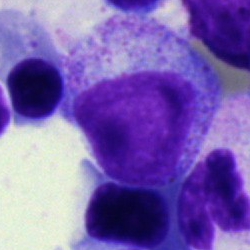Classification = promyelocyte.